May-Grünwald-Giemsa stain. Bone marrow aspirate smear:
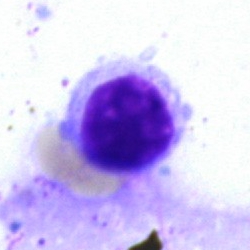Cell at the center identified as an erythroblast.